Field centered on one cell · 250×250 px · bone marrow aspirate smear — 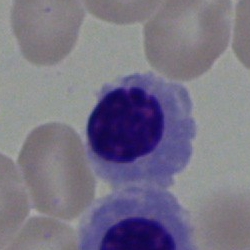
Nucleated red blood cell.